Bone marrow smear — 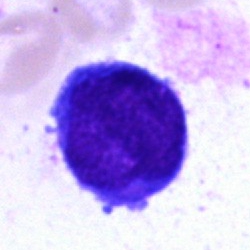

Morphological class = blast.